Bone marrow aspirate smear — 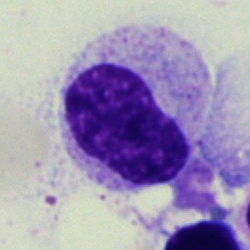A metamyelocyte.